Bone marrow aspirate smear. Single-cell crop:
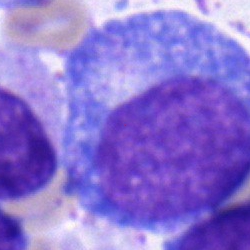The cell shown is a promyelocyte.